Image size 250×250. Bone marrow aspirate smear. Single-cell crop
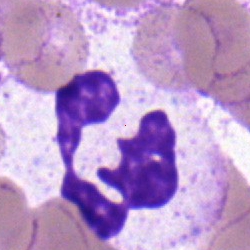 Q: What is the morphological classification of this cell?
A: This is a segmented neutrophil.